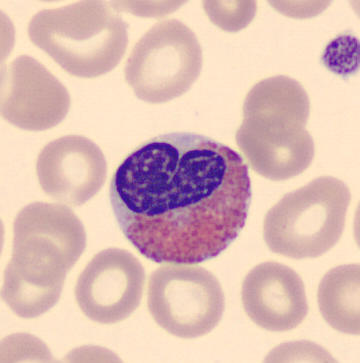 Peripheral blood film · cell of interest centered in the field. Q: What is this?
A: This is an eosinophilic granulocyte.